Single-cell crop · 40× oil immersion · bone marrow aspirate smear — 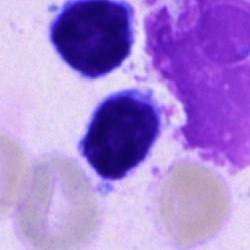Q: Which cell type is shown here?
A: It is a lymphocyte.